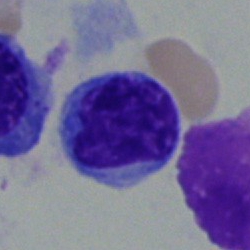Q: What is shown here?
A: It is a lymphocyte.